Bone marrow aspirate smear. Brightfield microscopy, 40× oil immersion — 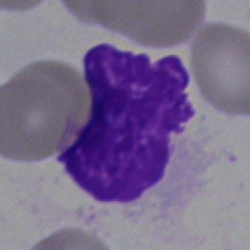Classification — artifact.